Bone marrow smear — 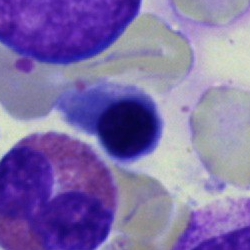 Cell = eosinophil.